Image size 400×400; peripheral blood film.
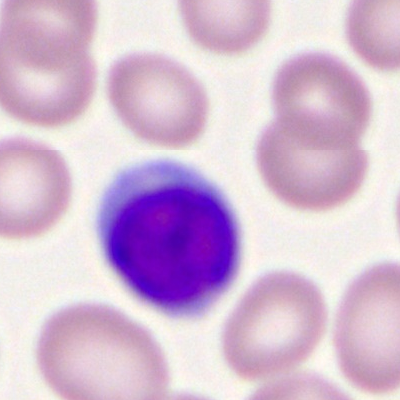

Morphological class — typical lymphocyte.